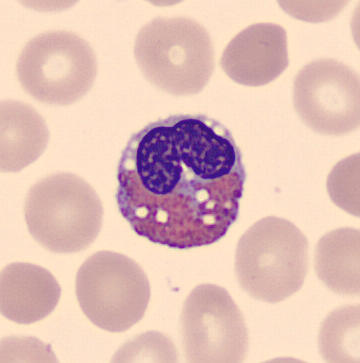

Cell: eosinophilic granulocyte.